Bone marrow smear — 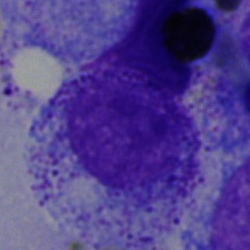Morphology consistent with a progranulocyte.